Bone marrow smear · single-cell crop · 250×250 px:
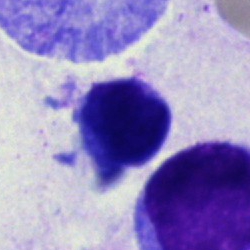Cell: lymphocyte.